Bone marrow smear.
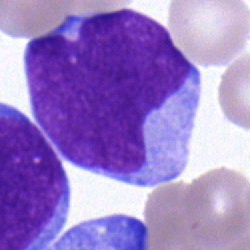

A blast.